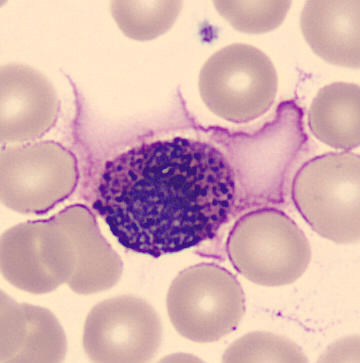
Preparation: Peripheral blood film.
Cell at the center identified as a basophil.